Field centered on one cell · bone marrow smear:
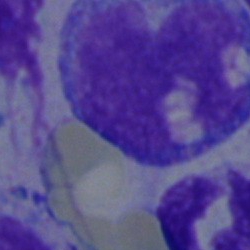
The morphological class is artefact.